40× objective, oil immersion · bone marrow smear: 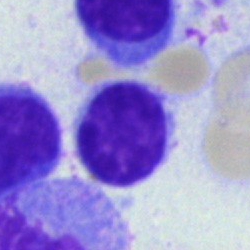

The cell shown is a lymphocyte.